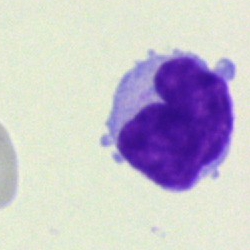
Q: Identify the cell.
A: A lymphocyte.